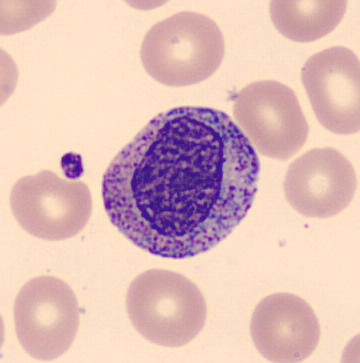 Cell type: myelocyte.